Bone marrow smear — 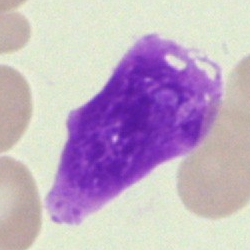

Q: What is shown here?
A: An artefact.